40× oil immersion; bone marrow aspirate smear; 250 by 250 pixels.
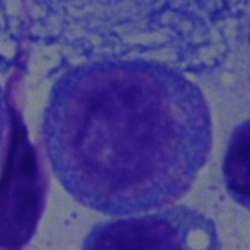

Specimen: bone marrow smear.
Classification: progranulocyte.